Bone marrow aspirate smear:
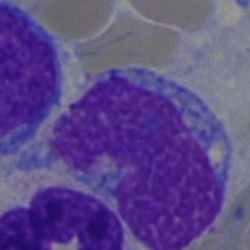
The cell type is blast.